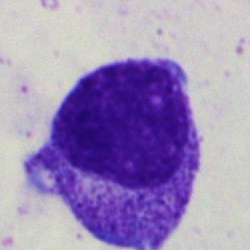Showing a myelocyte.